Bone marrow aspirate smear · 40× objective, oil immersion.
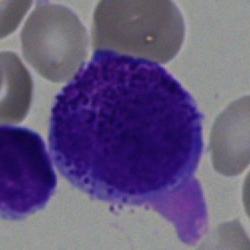The cell is blast.